Bone marrow smear.
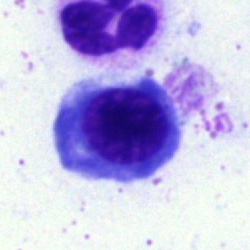
Specimen: bone marrow smear.
Cell: erythroblast.